Bone marrow smear — 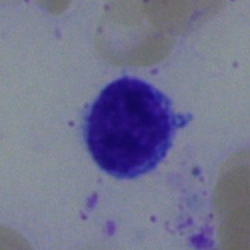 Q: Which cell type is shown here?
A: A lymphocyte.